Field centered on one cell. Bone marrow aspirate smear. Brightfield microscopy, 40× oil immersion:
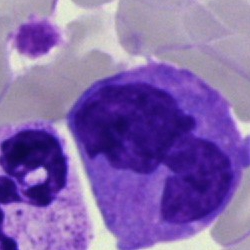
{"cell_type": "monocyte"}